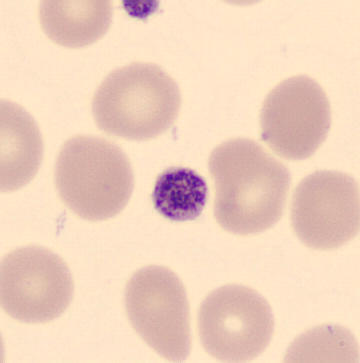
A thrombocyte. Acquisition: CellaVision DM96 digital cell image. Peripheral blood smear. MGG-stained.